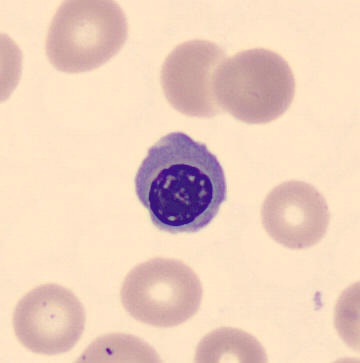

Cell type: normoblast.
Image: Peripheral blood smear.